May-Grünwald-Giemsa stain. Bone marrow smear. 250×250 px:
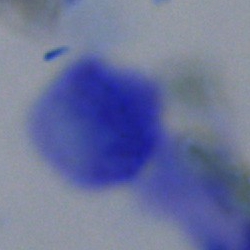The cell is artefact.